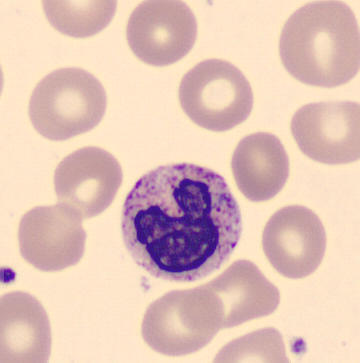
Image: Image size 360×363; peripheral blood smear; May-Grünwald-Giemsa-stained.

Morphology → band neutrophil.